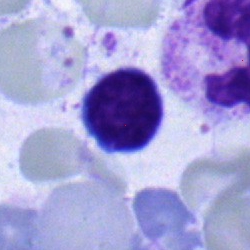

Lymphocyte.